40× oil immersion. May-Grünwald-Giemsa stain. Bone marrow smear — 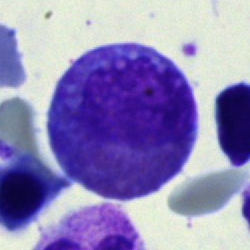 Eosinophil.